Bone marrow smear — 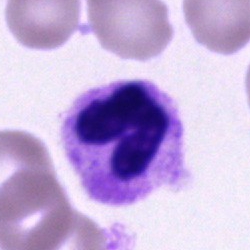

Impression — polymorphonuclear neutrophil.